Bone marrow aspirate smear; 250×250 px; 40× oil immersion:
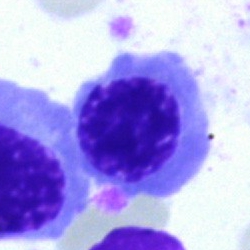
Impression — nucleated red blood cell.